Brightfield, 40× oil-immersion objective. Bone marrow smear
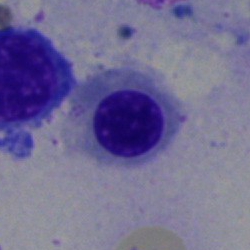This is a nucleated red blood cell.